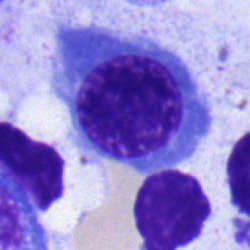
Morphology — erythroblast.